Bone marrow aspirate smear
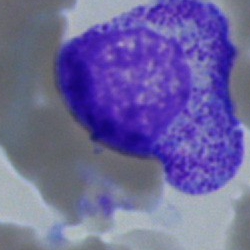 Classification: myelocyte.